Image size 250×250; bone marrow aspirate smear
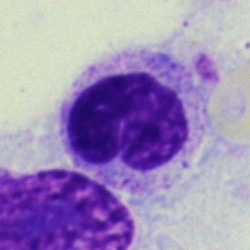
This is a stab cell.